Bone marrow aspirate smear:
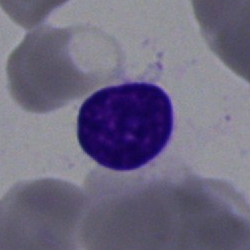
Classification = lymphocyte.